Peripheral blood film — 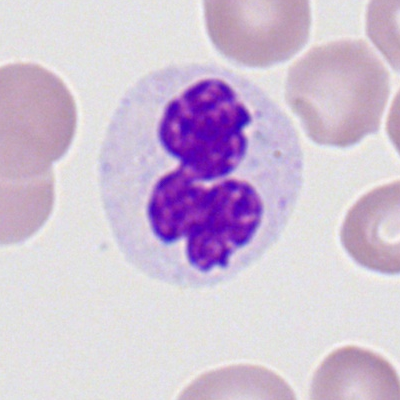
Cell at the center identified as a segmented neutrophil.